Brightfield, 40× oil-immersion objective; bone marrow smear; field centered on one cell — 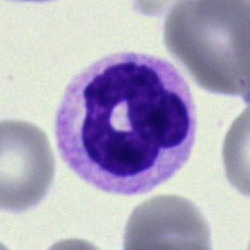 {"cell_type": "polymorphonuclear neutrophil"}